Bone marrow aspirate smear; MGG-stained: 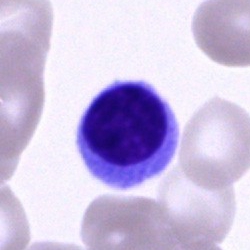{"cell_type": "lymphocyte"}